Peripheral blood film: 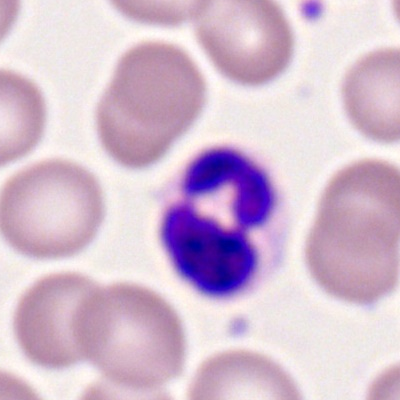A neutrophil (segmented).